Peripheral blood film; cropped around one cell
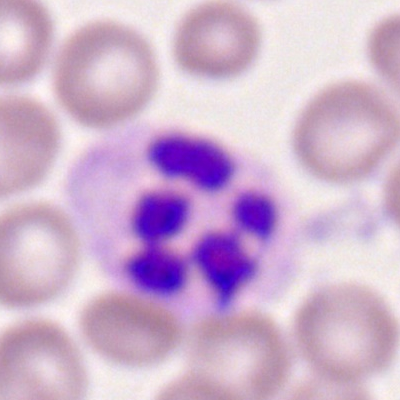Q: What is the morphological classification of this cell?
A: It is a segmented neutrophil.